Bone marrow smear: 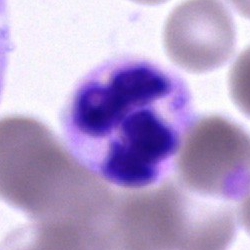Cell = neutrophil (segmented).